May-Grünwald-Giemsa stain; cropped around one cell; bone marrow aspirate smear — 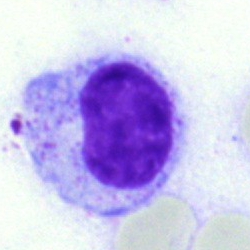
The cell is myelocyte.